Bone marrow aspirate smear.
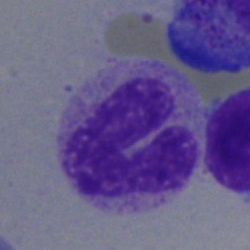
A stab cell.